Bone marrow smear — 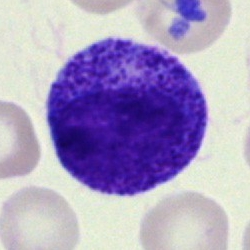 Q: What cell is this?
A: A promyelocyte.